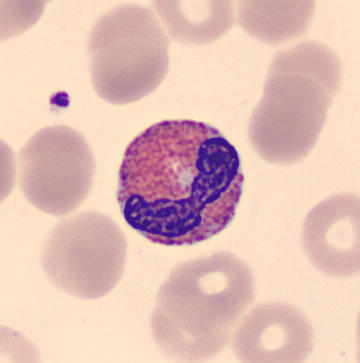

Q: What type of cell is this?
A: An eosinophil.